Bone marrow smear · field centered on one cell.
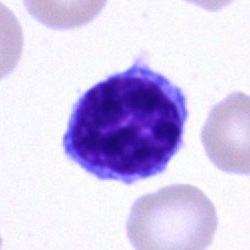
Cell at the center identified as a lymphocyte.